Bone marrow smear
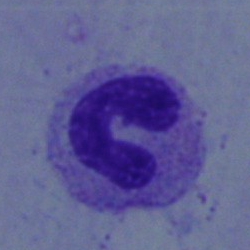 A neutrophil (band).